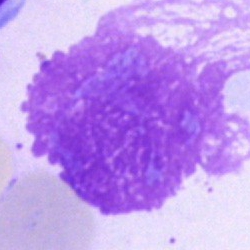An artifact.